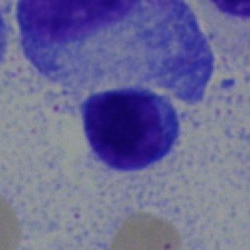
Morphology consistent with a lymphocyte.